Bone marrow smear · MGG-stained:
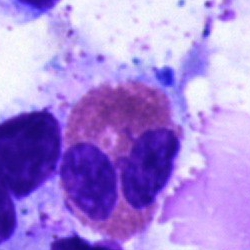Q: What is the morphological classification of this cell?
A: Eosinophil.